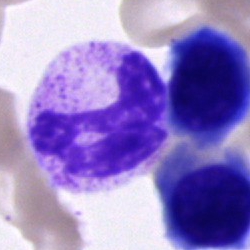Q: What cell is this?
A: This is a polymorphonuclear neutrophil.